Bone marrow aspirate smear — 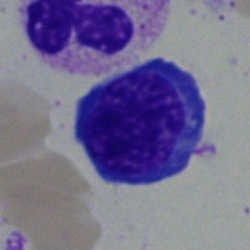
Classification: normoblast.